Peripheral blood smear. 100× oil immersion, 14.14 px/µm
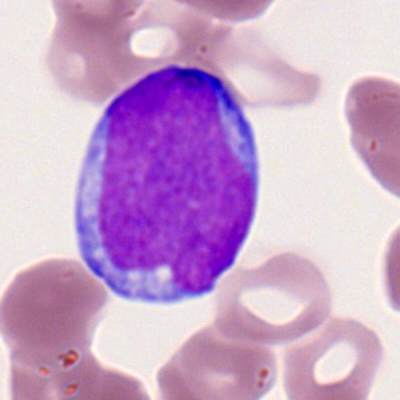

Q: Identify the cell.
A: It is a myeloblast.